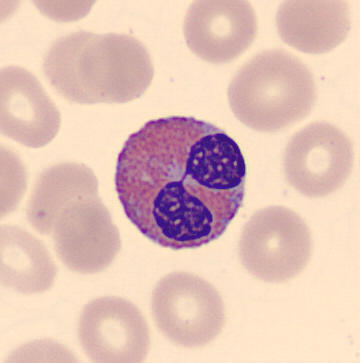
Peripheral blood film.
Classification — eosinophil.